250×250 · bone marrow aspirate smear: 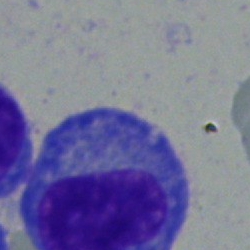

Morphology → plasma cell.